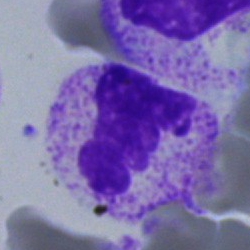

Morphology → segmented neutrophil.